Bone marrow aspirate smear.
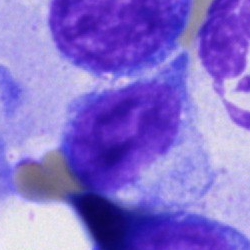 Morphology — unidentifiable cell.